Bone marrow smear — 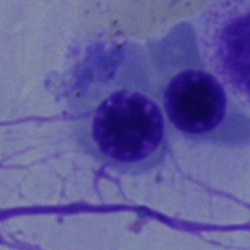

Q: What is shown here?
A: This is a nucleated red cell.